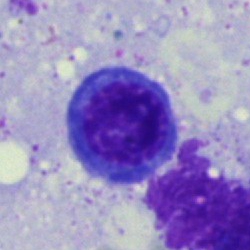Cell type = nucleated red cell.